Peripheral blood film
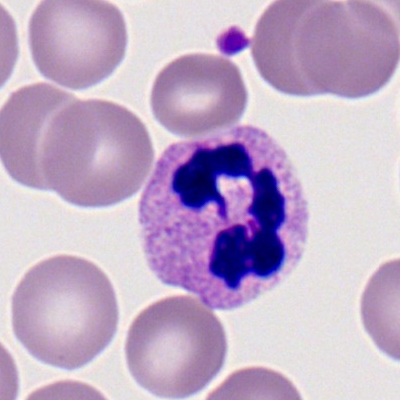 Q: Which cell type is shown here?
A: A segmented neutrophil.